Bone marrow aspirate smear. 40× oil immersion. 250×250 — 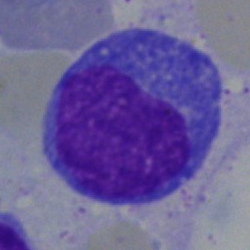
Cell type: promyelocyte.